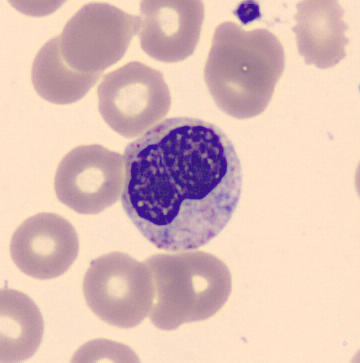Q: Which cell type is shown here?
A: A metamyelocyte.